Bone marrow aspirate smear:
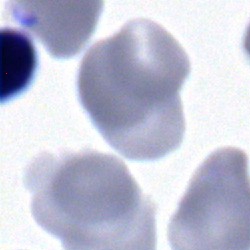

Classification: lymphocyte.